Bone marrow aspirate smear; MGG-stained
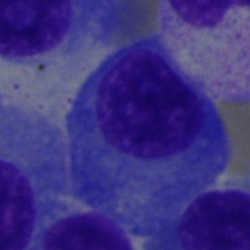
Plasmacyte.